Bone marrow aspirate smear
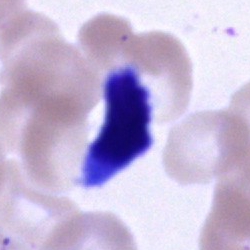
An unidentifiable cell.